Bone marrow smear; cell of interest centered in the field — 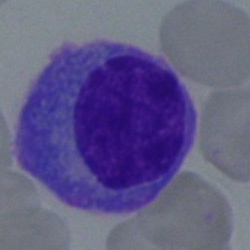
Plasmacyte.